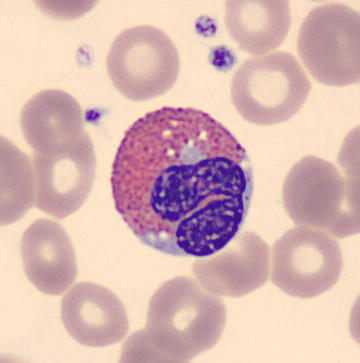Morphology consistent with an eosinophilic granulocyte.
Peripheral blood film.